Bone marrow smear. Single-cell crop — 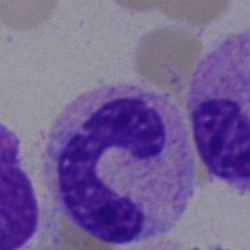

Cell — neutrophil (segmented).